Bone marrow aspirate smear. 40× oil immersion: 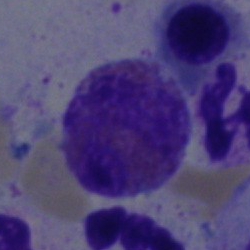

Specimen: bone marrow aspirate smear.
Cell: eosinophilic granulocyte.
Lineage: myeloid.